Field centered on one cell · bone marrow smear
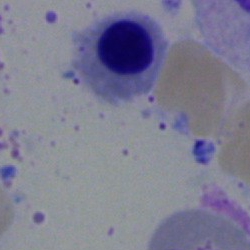
This is a nucleated red cell.